Bone marrow smear; cropped around one cell:
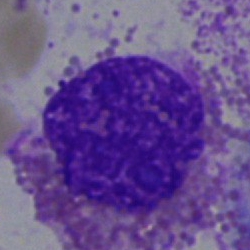 Classification — eosinophilic granulocyte.